Bone marrow aspirate smear. 250 by 250 pixels
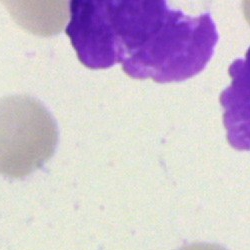Q: What is shown here?
A: An artifact.